Bone marrow aspirate smear:
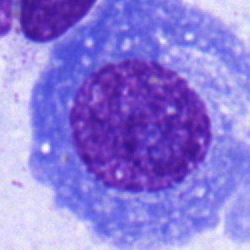

Q: What is shown here?
A: It is a plasma cell.